Bone marrow aspirate smear: 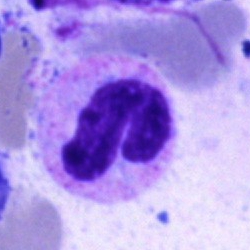 Neutrophil (band).